May-Grünwald-Giemsa stain. Bone marrow aspirate smear. 250×250.
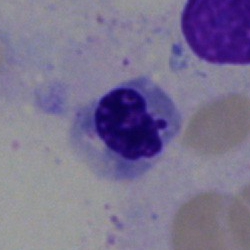This is an erythroblast.